Brightfield microscopy, 40× oil immersion. Bone marrow smear: 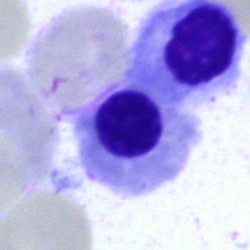

Cell = nucleated red blood cell.